Bone marrow smear: 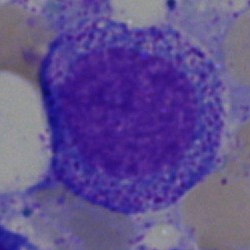Showing a progranulocyte.